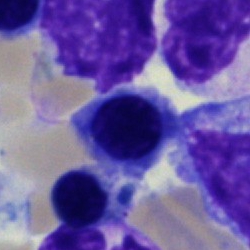 Classification: nucleated red cell.